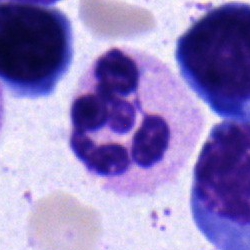
Classification — neutrophil (segmented).